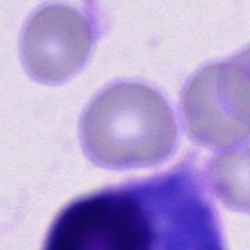

Showing an other cell type.